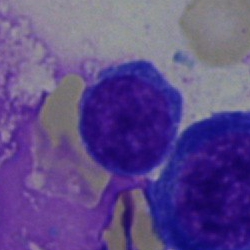Morphology consistent with a lymphocyte.